Field centered on one cell · bone marrow aspirate smear — 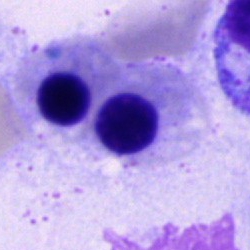

Showing an erythroblast.